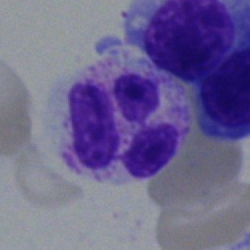

Q: What type of cell is this?
A: Neutrophil (segmented).